Bone marrow smear: 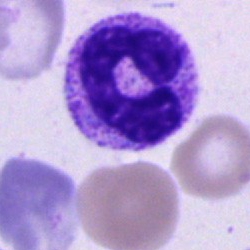
Morphology → band neutrophil.